Peripheral blood film · Romanowsky-stained.
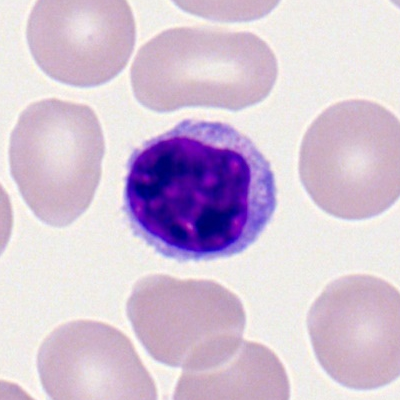

A typical lymphocyte.